Bone marrow smear. 40× objective, oil immersion
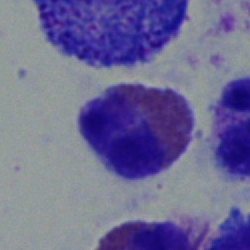Classification = eosinophilic granulocyte.